Bone marrow smear; 40× objective, oil immersion; 250×250:
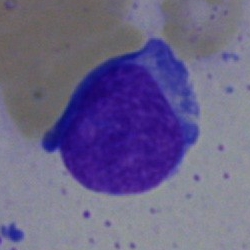Cell at the center identified as a blast.